Brightfield microscopy, 40× oil immersion. Bone marrow smear
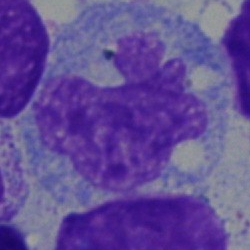Q: What cell is this?
A: A monocyte.